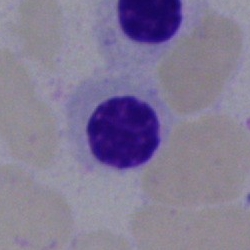 Morphological class: normoblast.